Bone marrow aspirate smear — 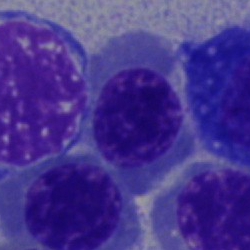
Cell type: nucleated red blood cell.